Pappenheim-stained. Bone marrow aspirate smear:
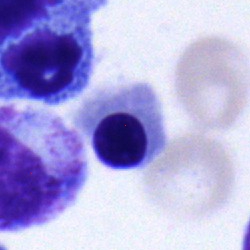Q: Which cell type is shown here?
A: This is an erythroblast.